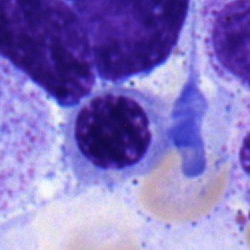
Specimen: bone marrow smear.
Cell: erythroblast.
Lineage: erythroid.